250 by 250 pixels; bone marrow smear:
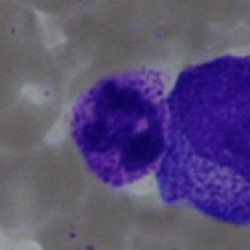
Segmented neutrophil.